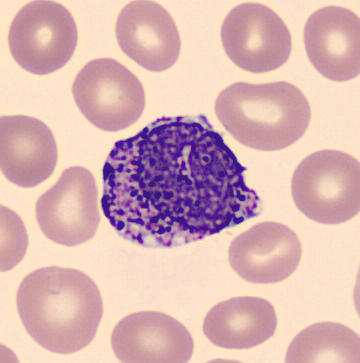 Classification — basophilic granulocyte.